Bone marrow aspirate smear; MGG-stained; single-cell crop:
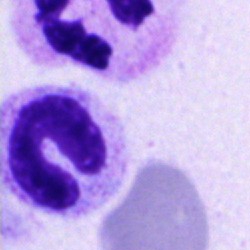

Cell type: band neutrophil.